Bone marrow aspirate smear: 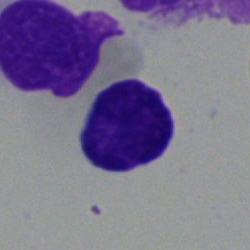

Q: What is shown here?
A: It is a lymphocyte.